Image size 400×400. Peripheral blood smear: 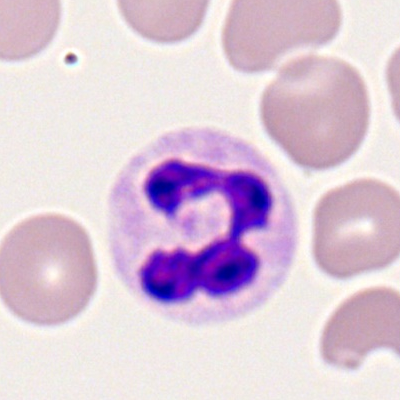
Cell type = neutrophil (segmented).